Bone marrow aspirate smear — 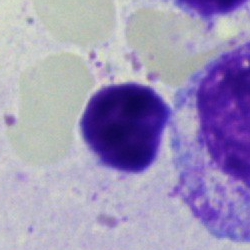

Cell at the center identified as a lymphocyte.